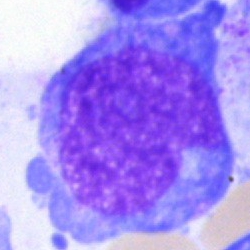
Classification = blast.